Bone marrow aspirate smear. 250 by 250 pixels.
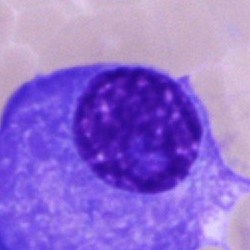

This is a plasma cell.